Image size 250×250. Bone marrow smear. May-Grünwald-Giemsa stain: 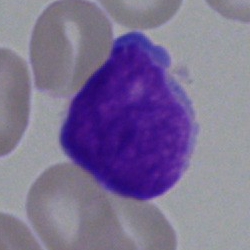This is a blast cell.